Bone marrow aspirate smear · 250 by 250 pixels · brightfield microscopy, 40× oil immersion:
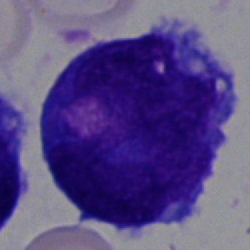

Morphology — blast.